Field centered on one cell; 40× objective, oil immersion; bone marrow smear — 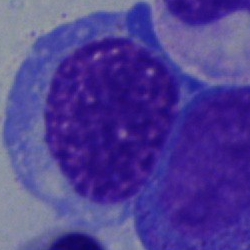
Q: Identify the cell.
A: This is a nucleated red cell.